Image size 250×250. Cell of interest centered in the field. Bone marrow smear: 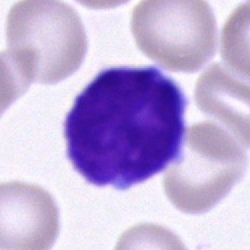A lymphocyte.